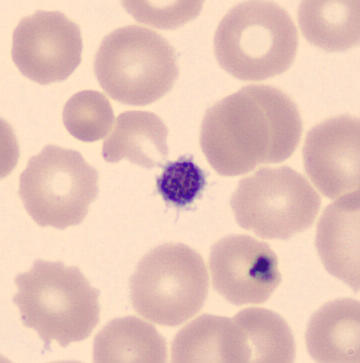
Showing a platelet.